Peripheral blood smear — 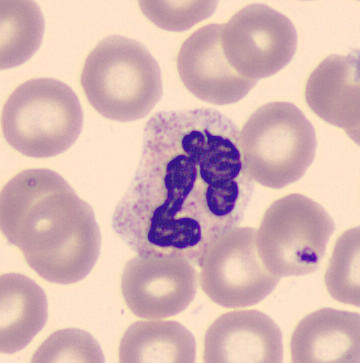

Showing a neutrophil (segmented).